May-Grünwald-Giemsa/Pappenheim stain · bone marrow smear: 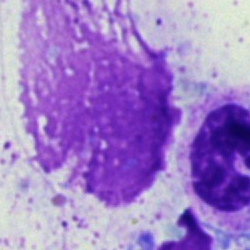
Q: What is shown here?
A: It is an artefact.